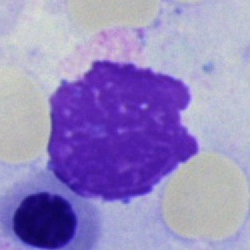 Morphology consistent with an artefact.